Bone marrow smear — 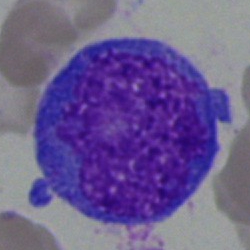

Cell type: blast cell.